May-Grünwald-Giemsa/Pappenheim stain. Bone marrow aspirate smear. Image size 250×250 — 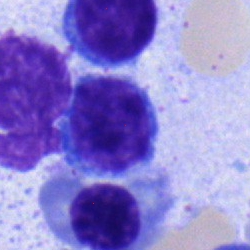
Q: What is shown here?
A: A lymphocyte.